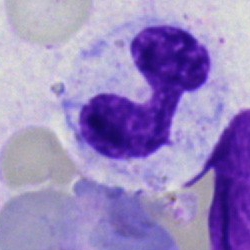
Q: Identify the cell.
A: A polymorphonuclear neutrophil.